Peripheral blood film; 100× oil immersion
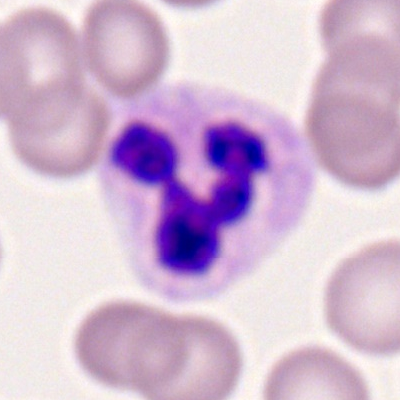 Morphological class — segmented neutrophil.